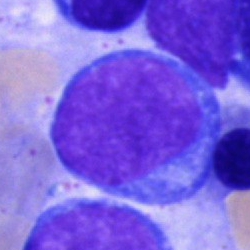
Bone marrow aspirate smear, cell at the center — blast.